Bone marrow smear · MGG-stained · image size 250×250 — 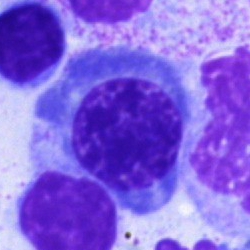

Morphology — nucleated red cell.